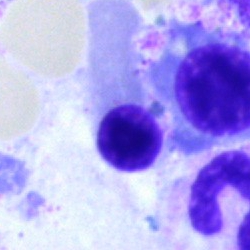 Cell type: erythroblast.